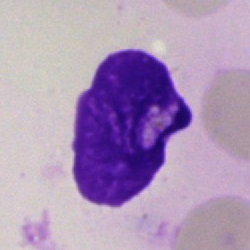Artifact.